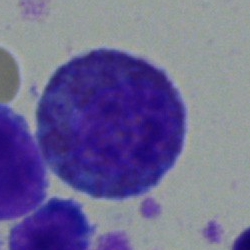

Impression — blast cell.